Brightfield microscopy, 40× oil immersion; bone marrow aspirate smear:
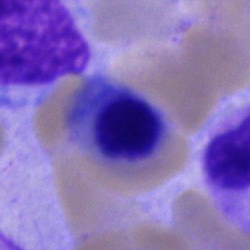

Cell type: erythroblast.